Bone marrow smear.
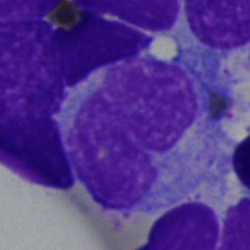 Showing a monocyte.